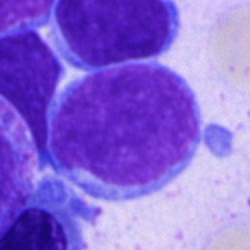 Classification — blast cell.